Peripheral blood smear: 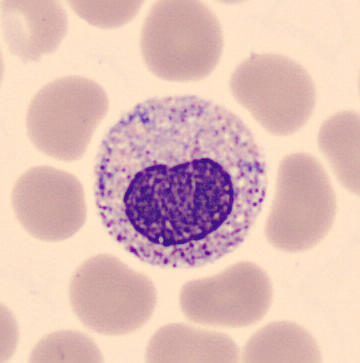Morphology → myelocyte.